Brightfield, 40× oil-immersion objective · bone marrow smear.
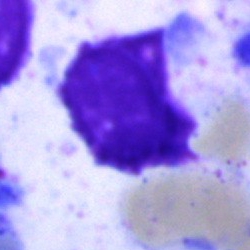

Q: What is shown here?
A: This is an artifact.